Bone marrow aspirate smear.
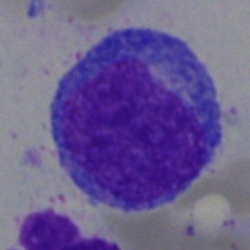

Cell = promyelocyte.